400×400. Peripheral blood smear
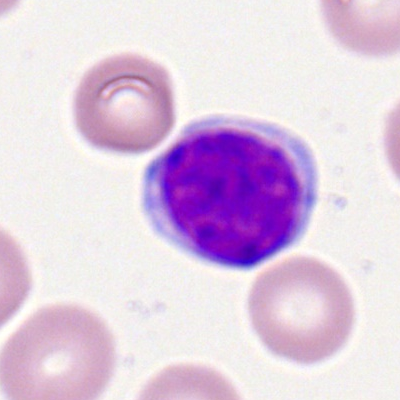

This is a lymphocyte.